40× oil immersion. Bone marrow aspirate smear
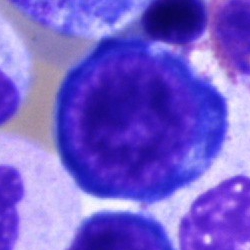Classification: proerythroblast.